Bone marrow smear · field centered on one cell.
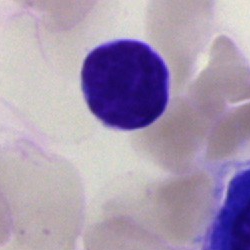
Impression — lymphocyte.